Brightfield microscopy, 40× oil immersion. Bone marrow aspirate smear. 250×250.
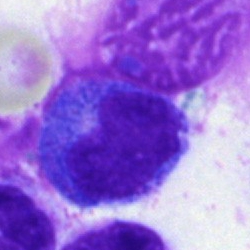Cell: promyelocyte.